Cropped around one cell; bone marrow aspirate smear:
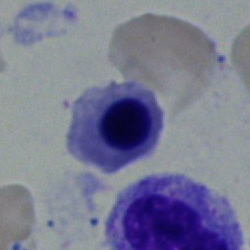

Impression — nucleated red blood cell.